Bone marrow smear.
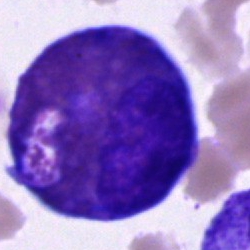Classification — eosinophil.